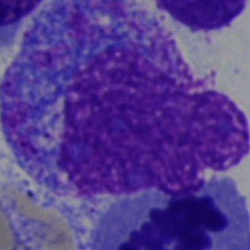 Morphological class: progranulocyte.